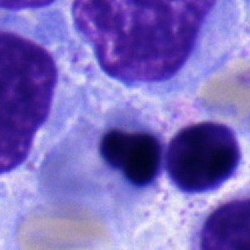

Single-cell crop from a bone marrow smear: nucleated red cell.